Bone marrow aspirate smear
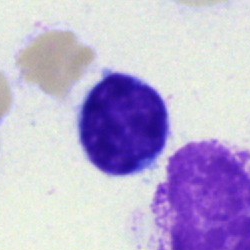 Impression → lymphocyte.